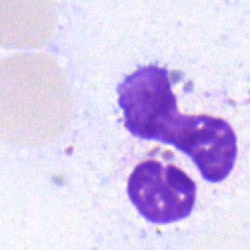
Morphology → polymorphonuclear neutrophil.